Bone marrow aspirate smear · 40× oil immersion: 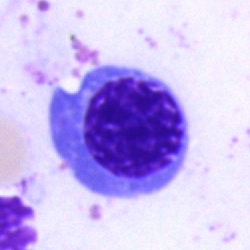
Specimen: bone marrow smear.
Cell: blast cell.